Bone marrow aspirate smear
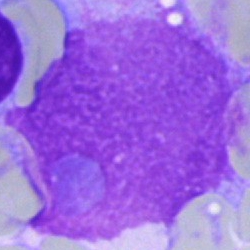 Cell type = artefact.